Peripheral blood film
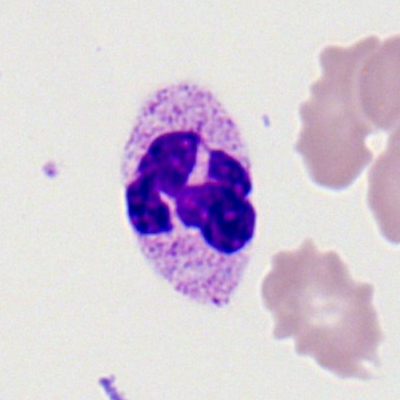 Morphology consistent with a neutrophil (segmented).